Pappenheim-stained; bone marrow aspirate smear; 250 by 250 pixels:
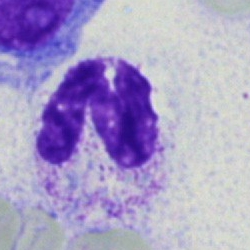

Q: What cell is this?
A: A segmented neutrophil.